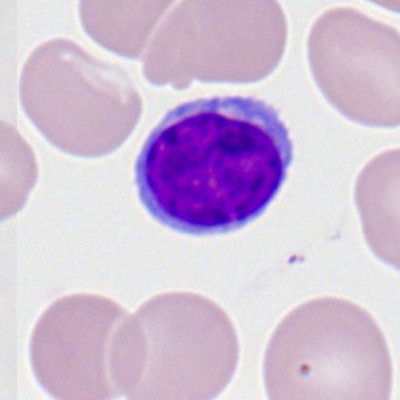 This is a typical lymphocyte.